Bone marrow aspirate smear. Field centered on one cell: 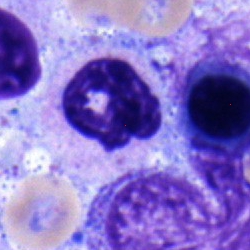
The cell shown is a myelocyte.